Bone marrow smear; 40× objective, oil immersion:
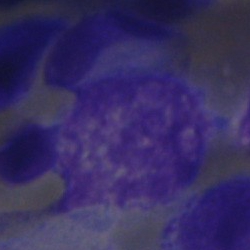

The cell shown is an artifact.